Bone marrow aspirate smear. 250×250 px
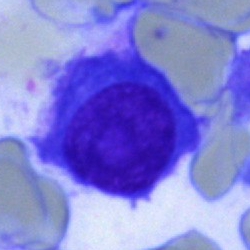 The classification is plasma cell.